Bone marrow aspirate smear. May-Grünwald-Giemsa stain — 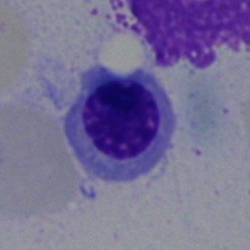

{"cell_type": "normoblast", "lineage": "erythroid"}